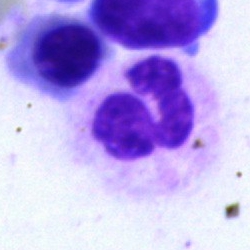
Cell type: segmented neutrophil.